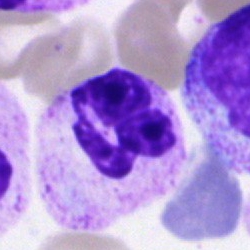
Morphological class — segmented neutrophil.